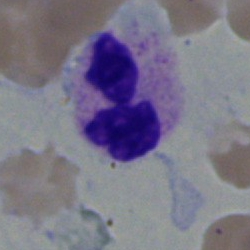

Q: What type of cell is this?
A: It is a segmented neutrophil.